Bone marrow aspirate smear
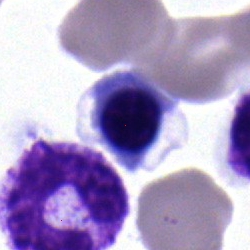 Q: What is the morphological classification of this cell?
A: An erythroblast.